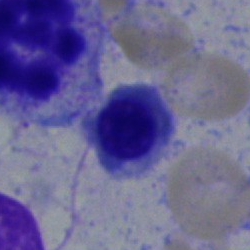
Impression → nucleated red cell.